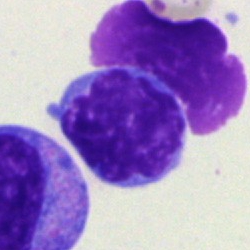 Q: What is the morphological classification of this cell?
A: A lymphocyte.